Bone marrow smear · cropped around one cell: 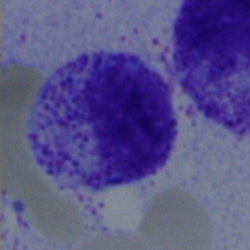
Specimen: bone marrow aspirate smear.
Cell: myelocyte.